250×250; 40× objective, oil immersion; bone marrow aspirate smear.
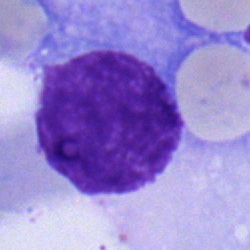Q: Identify the cell.
A: It is a lymphocyte.